Bone marrow aspirate smear; brightfield, 40× oil-immersion objective: 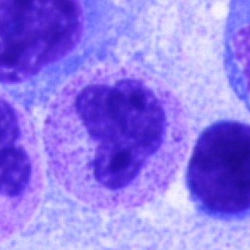
Specimen: bone marrow smear.
Classification: polymorphonuclear neutrophil.